Bone marrow smear — 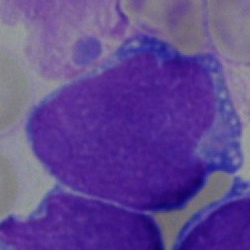 Specimen: bone marrow smear.
Cell: blast.